250 by 250 pixels. Bone marrow smear: 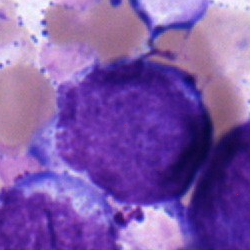

Classification: blast cell.